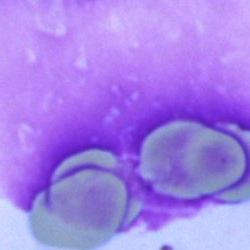
Q: What is shown here?
A: An artefact.